Bone marrow aspirate smear — 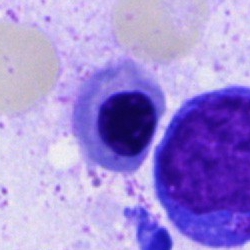Q: What is shown here?
A: Nucleated red blood cell.